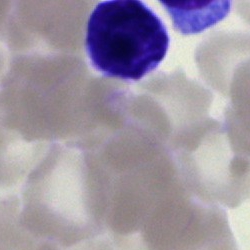Q: What cell is this?
A: This is a lymphocyte.